Bone marrow smear · 250×250 px:
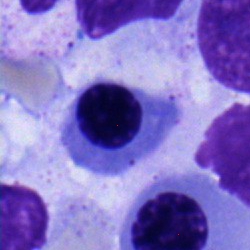 Showing a nucleated red cell.